40× objective, oil immersion · cropped around one cell · bone marrow smear: 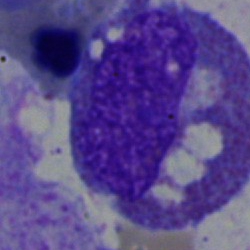Classification: eosinophilic granulocyte.